Bone marrow aspirate smear: 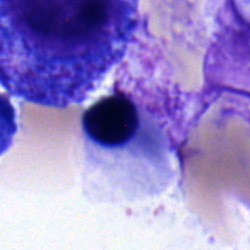 Specimen: bone marrow smear.
Cell type: nucleated red blood cell.
Lineage: erythroid.